Bone marrow smear.
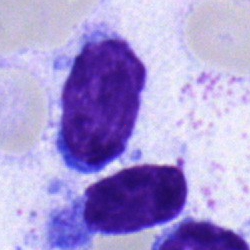 Cell at the center identified as a lymphocyte.